Peripheral blood smear — 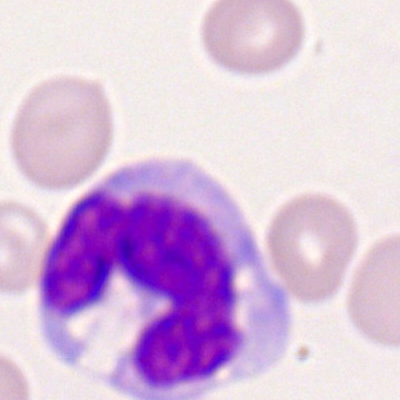 Impression → monocyte.